Bone marrow smear
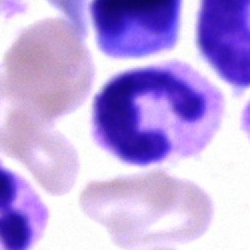
A neutrophil (segmented).